Bone marrow smear; single-cell crop; MGG-stained.
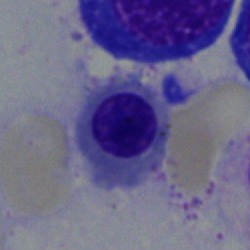Cell: normoblast.